Bone marrow aspirate smear.
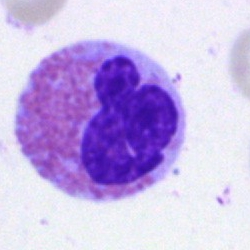 An eosinophilic granulocyte.